250×250 px · bone marrow smear
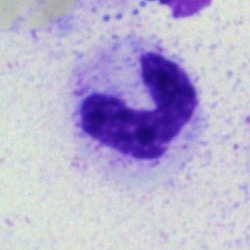 Impression → neutrophil (segmented).